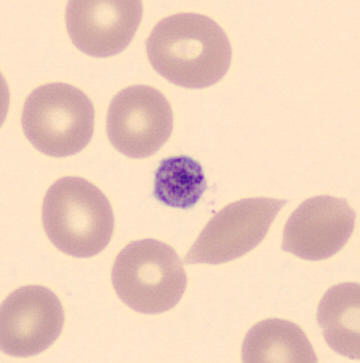 Showing a thrombocyte.